Bone marrow smear. 40× objective, oil immersion.
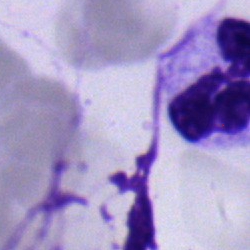Morphology — neutrophil (segmented).